40× objective, oil immersion. May-Grünwald-Giemsa stain. Bone marrow aspirate smear — 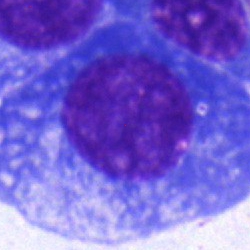Morphological class: plasmacyte.